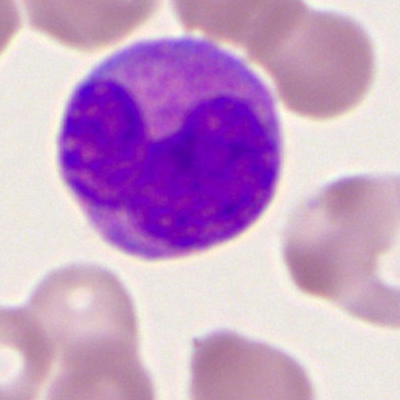

A progranulocyte on a peripheral blood smear.